Bone marrow smear. Field centered on one cell. Pappenheim-stained: 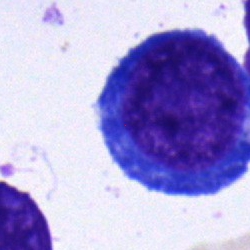 Specimen: bone marrow aspirate smear.
Classification: proerythroblast.
Lineage: erythroid.